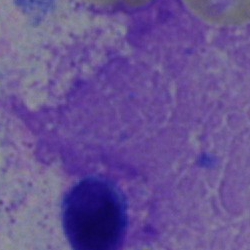

Morphological class — artifact.